Bone marrow smear.
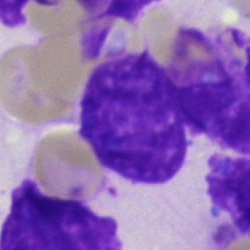

Morphology consistent with an artefact.